Field centered on one cell; bone marrow aspirate smear
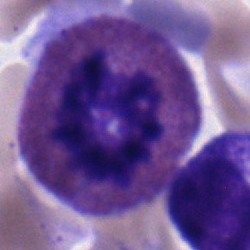

{"cell_type": "eosinophil", "lineage": "myeloid"}